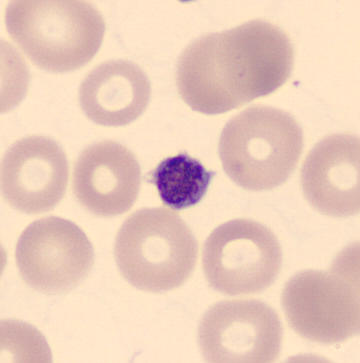 Classification — thrombocyte.
Peripheral blood smear. Image size 360×363.